Bone marrow aspirate smear: 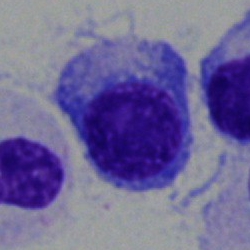Showing a plasmacyte.